Single-cell crop · bone marrow aspirate smear.
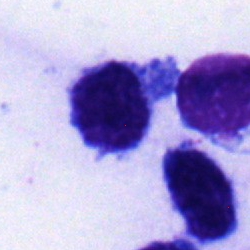
This is a lymphocyte.